Bone marrow aspirate smear — 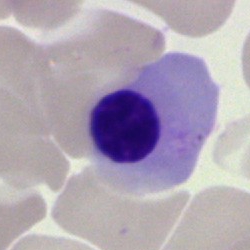
Showing a nucleated red blood cell.